250×250 px; bone marrow smear:
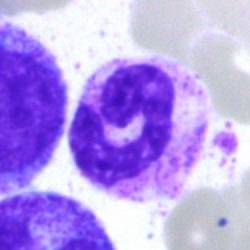Showing a neutrophil (segmented).